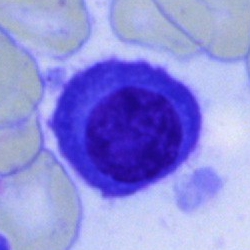

Bone marrow smear showing a plasma cell.